40× oil immersion. Field centered on one cell. Bone marrow smear:
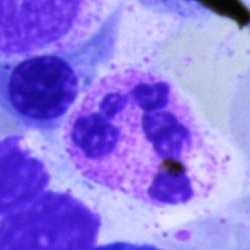
Specimen: bone marrow aspirate smear.
Morphological class: polymorphonuclear neutrophil.